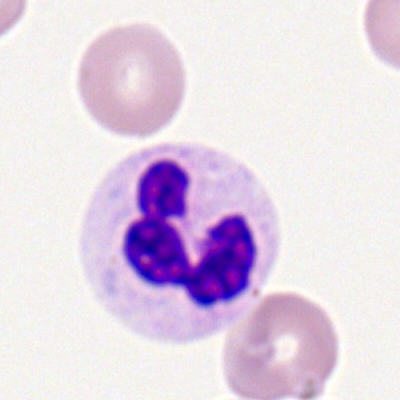Classification = segmented neutrophil.